Bone marrow aspirate smear:
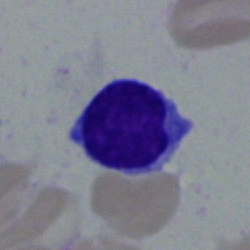
Impression → lymphocyte.